May-Grünwald-Giemsa/Pappenheim stain; bone marrow smear; brightfield microscopy, 40× oil immersion.
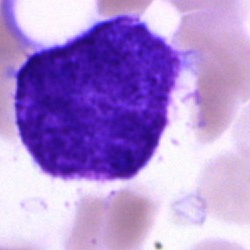 The cell is blast.